MGG-stained; bone marrow smear — 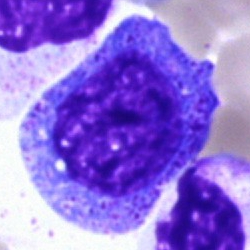

Specimen: bone marrow aspirate smear.
Cell: promyelocyte.